Bone marrow smear: 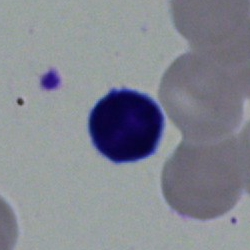

Q: What cell is this?
A: A lymphocyte.